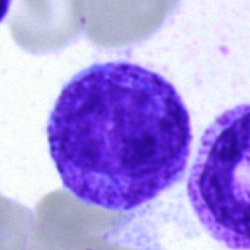 A myelocyte.